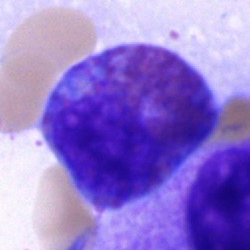
Cell = eosinophilic granulocyte.